Bone marrow smear.
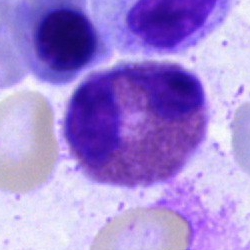 {"cell_type": "eosinophil"}